40× objective, oil immersion. Bone marrow smear — 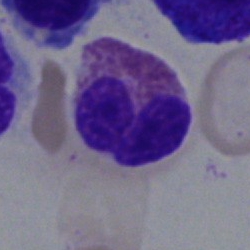 Impression → eosinophil.